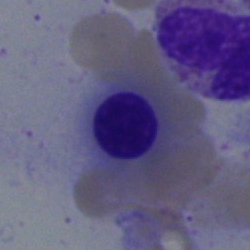 Morphology consistent with a nucleated red blood cell.